Bone marrow aspirate smear.
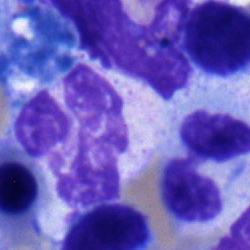

Q: Identify the cell.
A: This is a polymorphonuclear neutrophil.